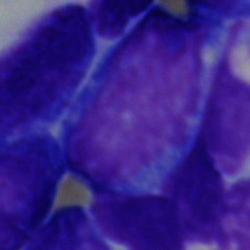

Cell = blast cell.